Bone marrow smear.
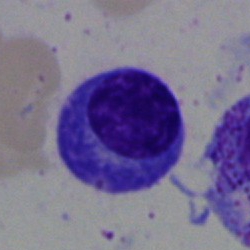

Morphological class = plasma cell.